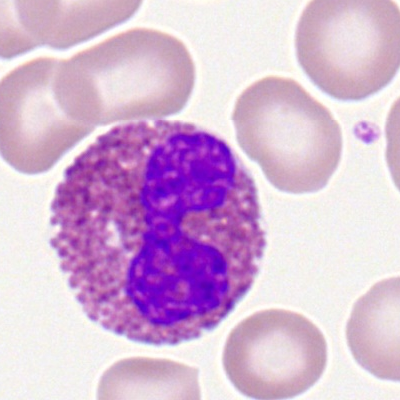
Cell = eosinophilic granulocyte.